Bone marrow smear; 250×250 px
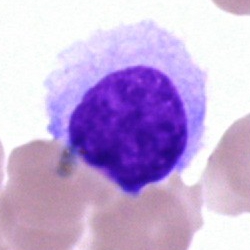 Cell type = hairy cell.